Bone marrow smear; MGG-stained; 250 by 250 pixels — 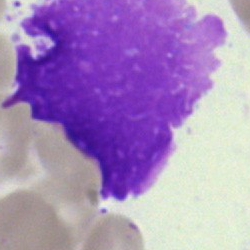
Morphology consistent with an artefact.